Single-cell crop. Bone marrow aspirate smear — 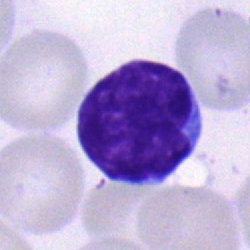 Showing a lymphocyte.